Bone marrow aspirate smear · 250×250: 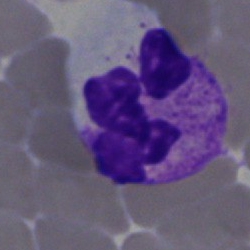Specimen: bone marrow aspirate smear.
Cell: segmented neutrophil.